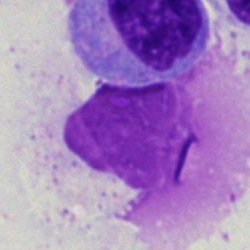Specimen: bone marrow aspirate smear.
Morphological class: artifact.